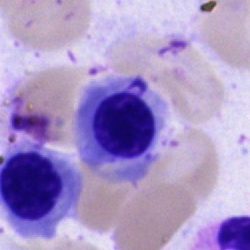
Morphological class — nucleated red blood cell.